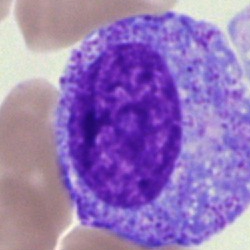Morphology consistent with a promyelocyte.